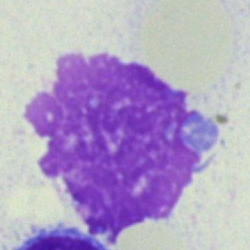
The cell type is artefact.